Bone marrow smear.
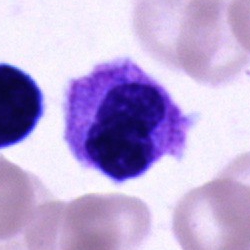

Unidentifiable cell.